250×250 px · bone marrow smear — 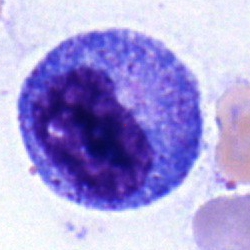 The classification is promyelocyte.